Peripheral blood smear; 400 by 400 pixels.
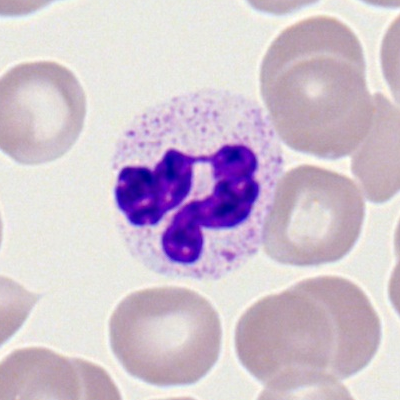

Morphology consistent with a polymorphonuclear neutrophil.